Brightfield microscopy, 40× oil immersion. Bone marrow smear:
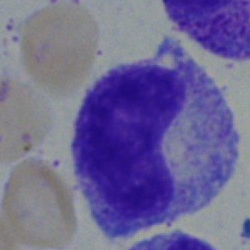Q: What type of cell is this?
A: Metamyelocyte.